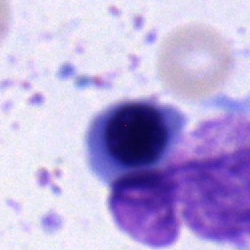
Cell type: nucleated red blood cell.